Peripheral blood smear.
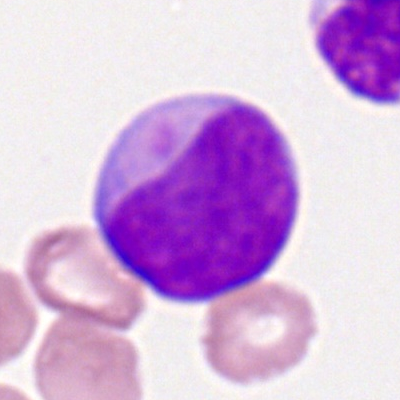The cell shown is a myeloblast.